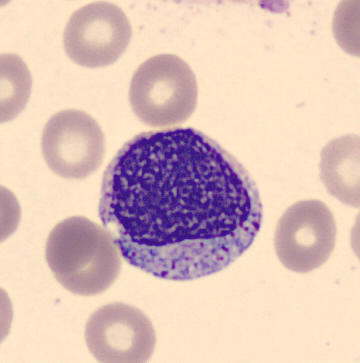Identified as a myelocyte.

Acquisition: Cropped around one cell; peripheral blood smear; 360×363.